Bone marrow smear; cell of interest centered in the field; 250×250: 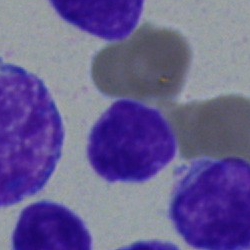
Q: What cell is this?
A: Lymphocyte.